Peripheral blood film
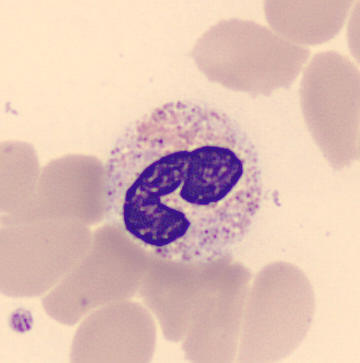
Identified as a neutrophil (segmented).